250 by 250 pixels; bone marrow smear; 40× oil immersion.
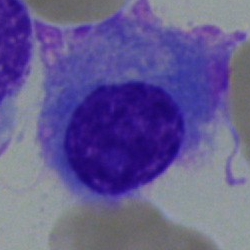Morphology consistent with a plasmacyte.